Bone marrow smear: 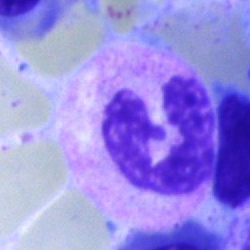

Q: What type of cell is this?
A: A neutrophil (segmented).